Bone marrow smear:
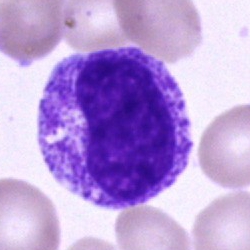 Impression → myelocyte.